MGG-stained; bone marrow smear:
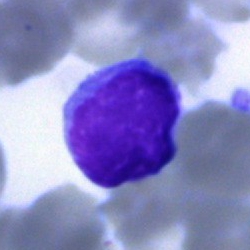

A lymphocyte.